Bone marrow smear.
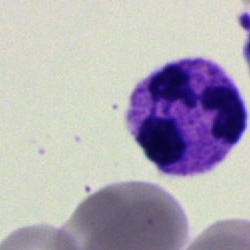 This is a segmented neutrophil.